Bone marrow aspirate smear.
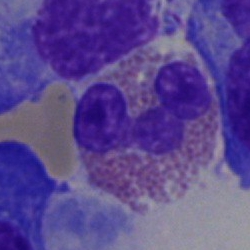 An eosinophilic granulocyte.